Bone marrow smear:
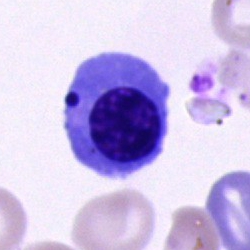 Cell = nucleated red blood cell.